Bone marrow aspirate smear; cell of interest centered in the field — 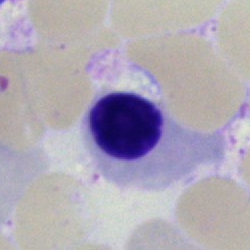
Nucleated red blood cell.